May-Grünwald-Giemsa stain. Bone marrow aspirate smear:
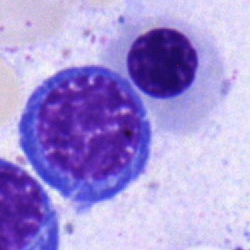
Q: What type of cell is this?
A: Erythroblast.